Bone marrow smear. 250 by 250 pixels. 40× oil immersion.
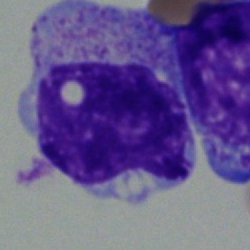
Cell type — myelocyte.